Bone marrow aspirate smear. 250 by 250 pixels — 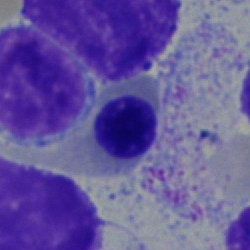Cell at the center identified as an erythroblast.